Cropped around one cell; peripheral blood smear
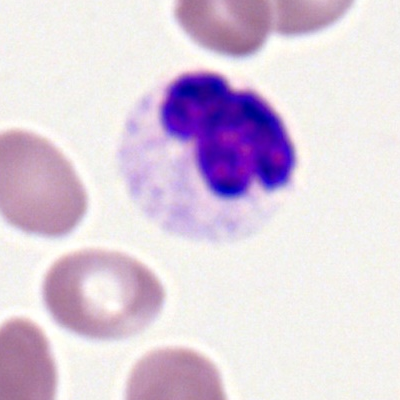A polymorphonuclear neutrophil.